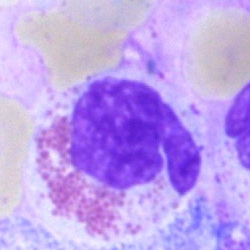
Cell = eosinophilic granulocyte.